May-Grünwald-Giemsa/Pappenheim stain · single-cell crop · bone marrow smear:
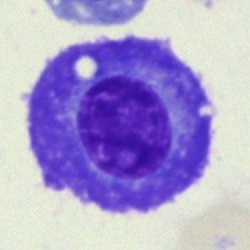 A plasma cell.